Bone marrow aspirate smear.
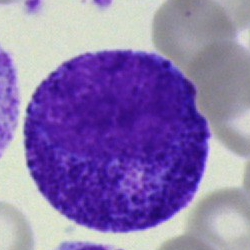
Cell: progranulocyte.